Bone marrow aspirate smear.
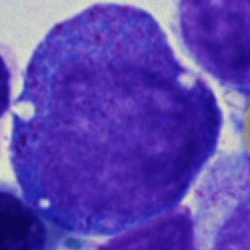Cell at the center identified as a progranulocyte.